Bone marrow smear
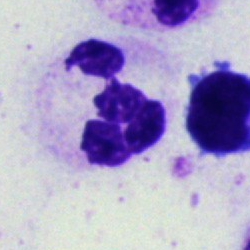

Showing a neutrophil (segmented).